Bone marrow smear:
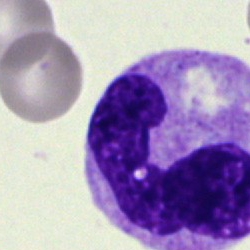 Showing a band-form neutrophil.